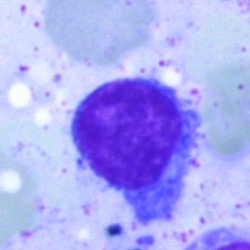Q: What is shown here?
A: A lymphocyte.